Peripheral blood smear: 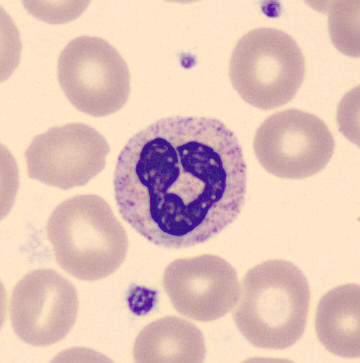Classification — band-form neutrophil.